Bone marrow aspirate smear
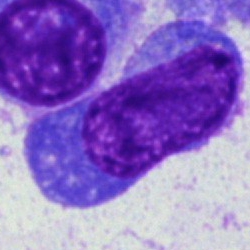
Plasma cell.